Bone marrow aspirate smear.
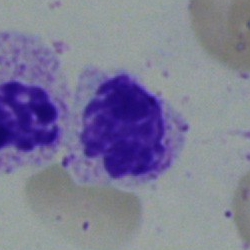Impression → polymorphonuclear neutrophil.